Brightfield, 40× oil-immersion objective. Bone marrow smear: 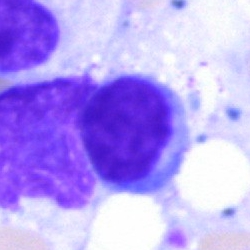
Specimen: bone marrow smear.
Cell type: lymphocyte.